Image size 250×250 · bone marrow smear · 40× objective, oil immersion — 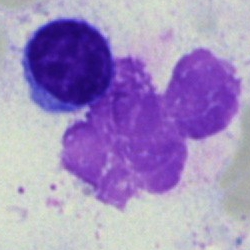Impression → artifact.